Bone marrow smear · cell of interest centered in the field
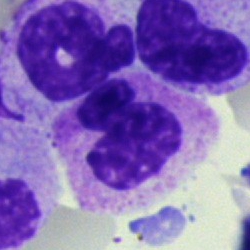 {"cell_type": "segmented neutrophil", "lineage": "myeloid"}